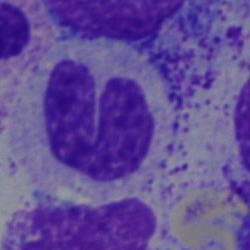

{"cell_type": "band neutrophil"}